Bone marrow aspirate smear · May-Grünwald-Giemsa stain · single-cell crop:
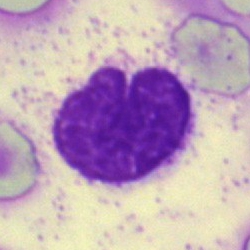
Impression — artifact.